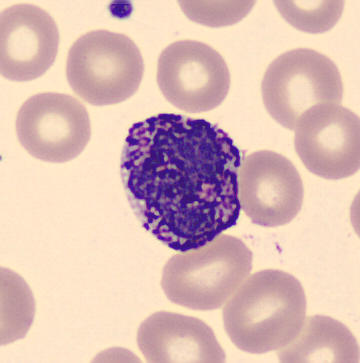A basophil.

Peripheral blood film.